Bone marrow smear; single-cell crop — 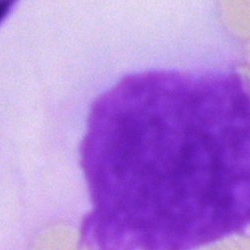

Morphology → artefact.